Bone marrow aspirate smear — 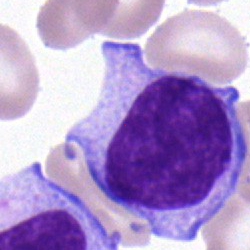

Q: What is shown here?
A: Lymphocyte.